250×250 px. Bone marrow smear: 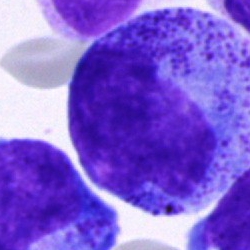

Specimen: bone marrow smear.
Morphological class: progranulocyte.
Lineage: myeloid.